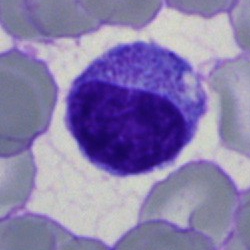
Q: Identify the cell.
A: Myelocyte.